Single-cell crop · bone marrow smear.
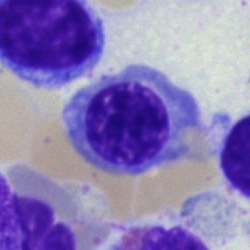 Specimen: bone marrow aspirate smear.
Morphological class: nucleated red cell.
Lineage: erythroid.